Bone marrow aspirate smear. Pappenheim-stained — 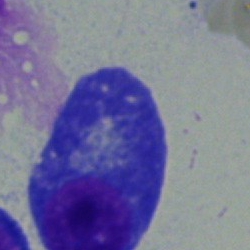
Morphology consistent with a plasmacyte.